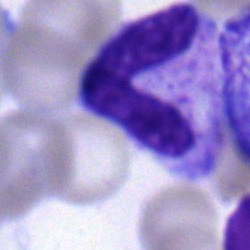
Cell type — neutrophil (band).